Bone marrow smear. Brightfield, 40× oil-immersion objective: 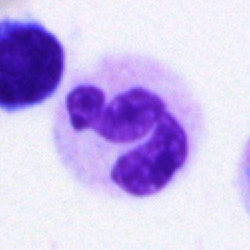

Cell = segmented neutrophil.